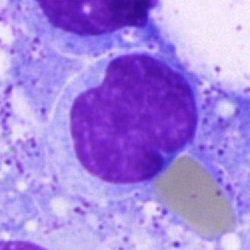
Morphology → blast.